Peripheral blood film. Image size 400×400
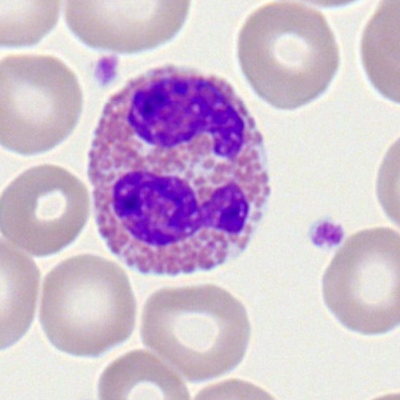
Specimen: peripheral blood smear.
Cell type: eosinophil.
Lineage: myeloid.